May-Grünwald-Giemsa/Pappenheim stain; field centered on one cell; bone marrow smear:
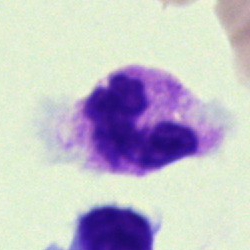

Morphology — neutrophil (segmented).